Cell of interest centered in the field. Bone marrow aspirate smear. 250×250
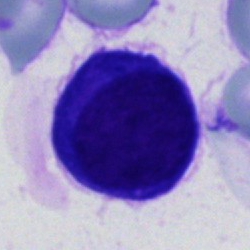Specimen: bone marrow aspirate smear.
Cell: unidentifiable cell.